Bone marrow aspirate smear
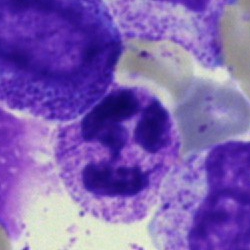

Morphology consistent with a neutrophil (segmented).